Brightfield microscopy, 40× oil immersion · cropped around one cell · bone marrow smear.
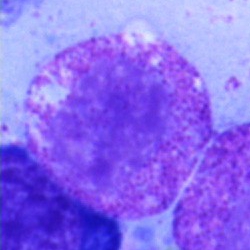 The cell shown is a myelocyte.